Bone marrow aspirate smear
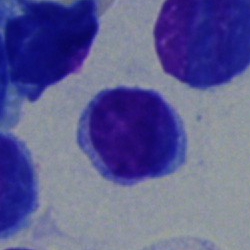
Cell at the center identified as a lymphocyte.